Peripheral blood film · 100× oil immersion, 14.14 px/µm — 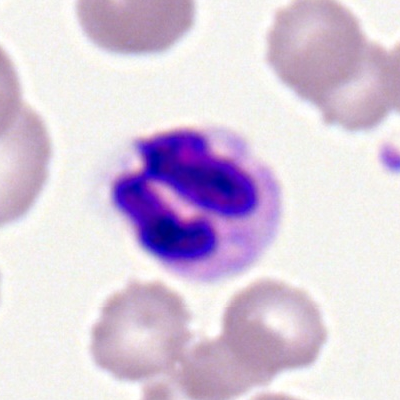The morphological class is neutrophil (segmented).